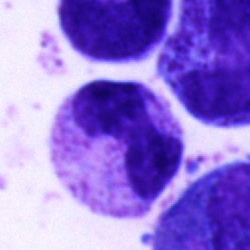
Specimen: bone marrow smear.
Cell: polymorphonuclear neutrophil.
Lineage: myeloid.